40× oil immersion · bone marrow smear:
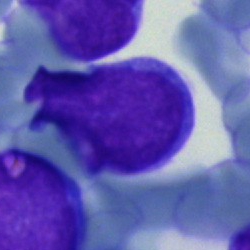 Showing a blast.